Cell of interest centered in the field; peripheral blood smear:
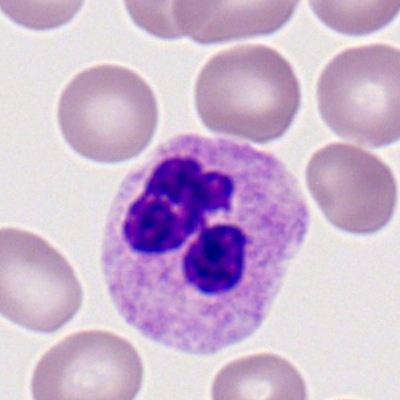

Showing a segmented neutrophil.